Bone marrow aspirate smear · cropped around one cell:
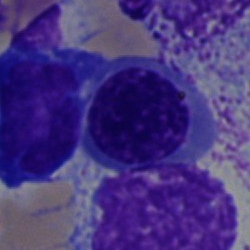
The classification is erythroblast.